Bone marrow aspirate smear · 40× oil immersion: 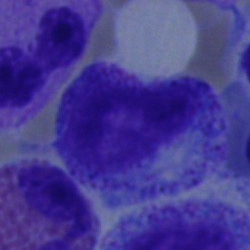
The cell shown is a myelocyte.